Bone marrow smear.
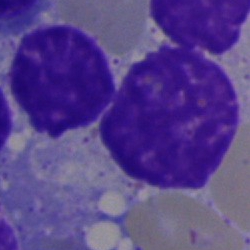 Q: What is shown here?
A: It is an artefact.